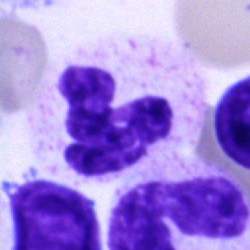 Morphology — polymorphonuclear neutrophil.